Bone marrow aspirate smear. Cell of interest centered in the field. Image size 250×250
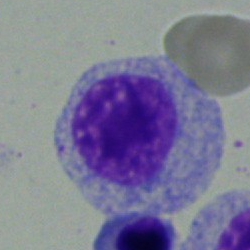

The morphological class is myelocyte.